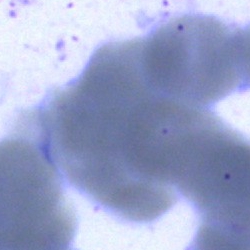Classification — artifact.